May-Grünwald-Giemsa-stained. Peripheral blood smear. 360 by 363 pixels
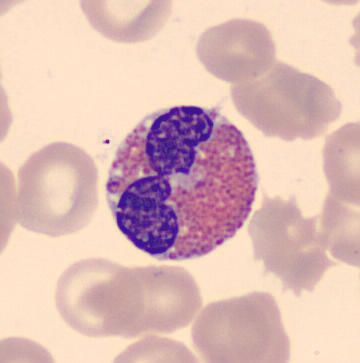
Q: What is the morphological classification of this cell?
A: This is an eosinophil.